Brightfield, 40× oil-immersion objective · May-Grünwald-Giemsa stain · bone marrow aspirate smear:
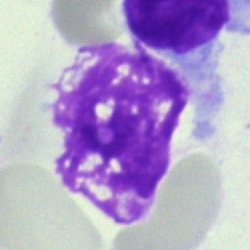The cell shown is an artifact.